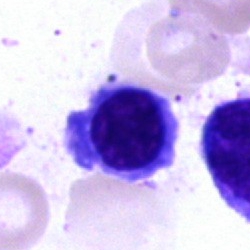 The classification is nucleated red cell.